Pappenheim-stained. Bone marrow aspirate smear — 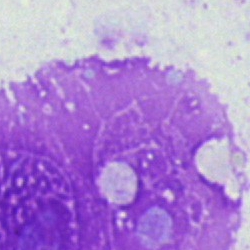 Artefact.